Bone marrow smear — 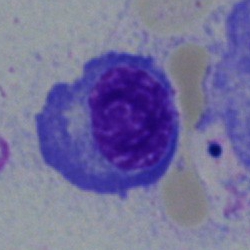
Q: What is shown here?
A: A plasmacyte.